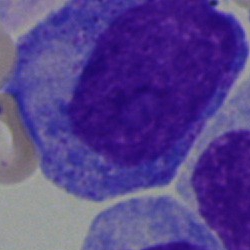Q: What type of cell is this?
A: It is a progranulocyte.